400×400 · peripheral blood smear
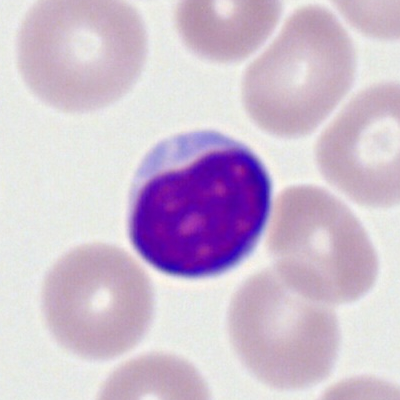

Specimen: peripheral blood smear.
Cell type: typical lymphocyte.
Lineage: lymphoid.